Bone marrow aspirate smear; image size 250×250:
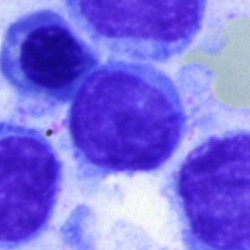 Morphology consistent with a lymphocyte.